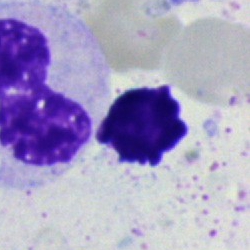 Cell: artifact.